Peripheral blood film.
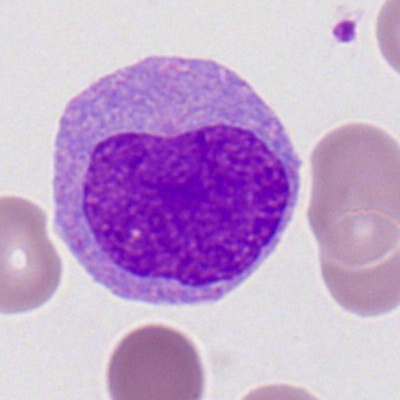

Morphological class = myeloid blast.